Image size 250×250. Bone marrow aspirate smear: 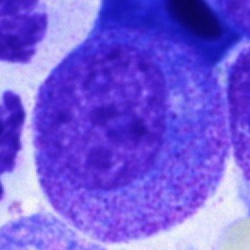Showing a progranulocyte.